Bone marrow aspirate smear. Brightfield, 40× oil-immersion objective.
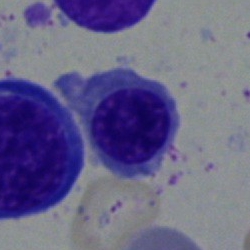 Cell type — nucleated red cell.